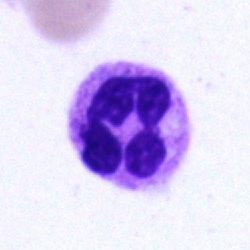
Cell = neutrophil (segmented).